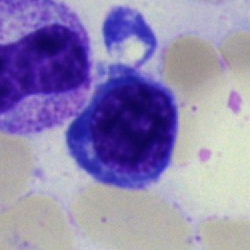Specimen: bone marrow smear.
Cell: nucleated red cell.